MGG-stained; bone marrow aspirate smear: 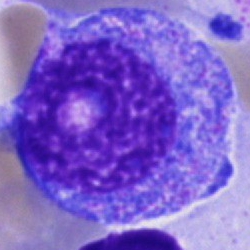

{"cell_type": "promyelocyte", "lineage": "myeloid"}